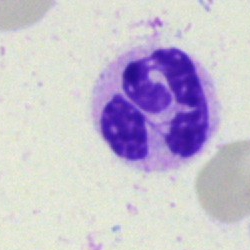
This is a neutrophil (segmented).